Bone marrow aspirate smear. Cropped around one cell
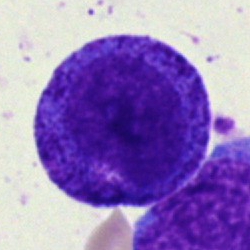

Cell — myelocyte.